Bone marrow smear; 250×250 px; brightfield microscopy, 40× oil immersion: 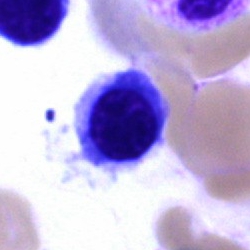

The morphological class is normoblast.